Bone marrow aspirate smear
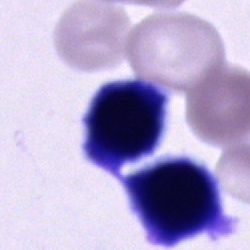
Morphology consistent with an unidentifiable cell.